40× oil immersion · bone marrow aspirate smear: 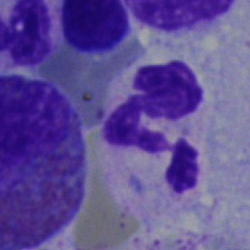Impression → neutrophil (segmented).